Bone marrow aspirate smear:
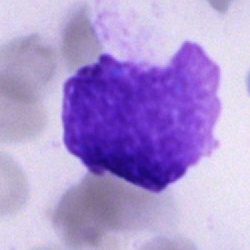Artifact.